Bone marrow aspirate smear.
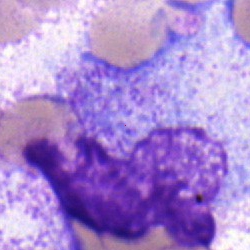
Morphology → promyelocyte.